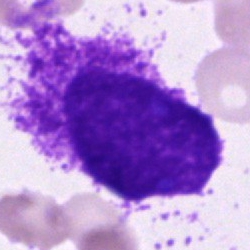 This is an artifact.